Bone marrow aspirate smear
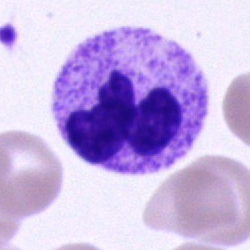 Specimen: bone marrow aspirate smear.
Cell: segmented neutrophil.